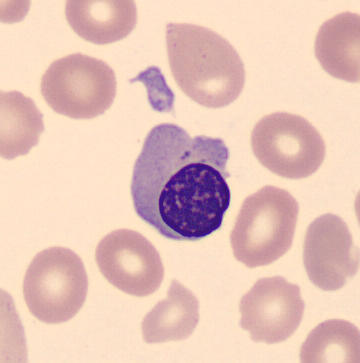
{"cell_type": "normoblast"}